Image size 250×250 · bone marrow smear:
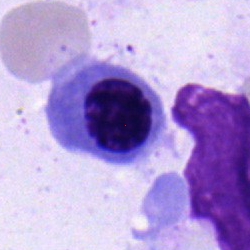
This is an erythroblast.